Peripheral blood smear:
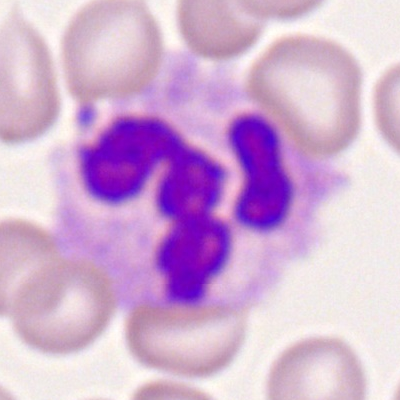

Showing a polymorphonuclear neutrophil.